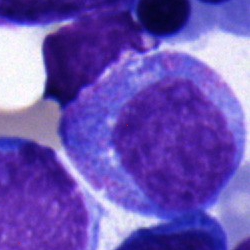

Impression → progranulocyte.